Brightfield, 40× oil-immersion objective · bone marrow aspirate smear · May-Grünwald-Giemsa stain: 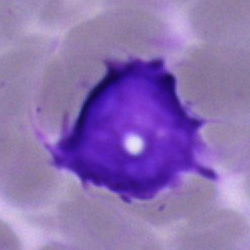
{"cell_type": "artefact"}